Bone marrow aspirate smear:
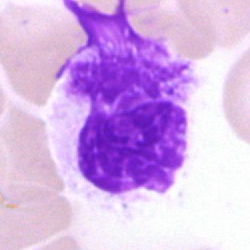 Q: What is shown here?
A: It is an artefact.